Peripheral blood smear.
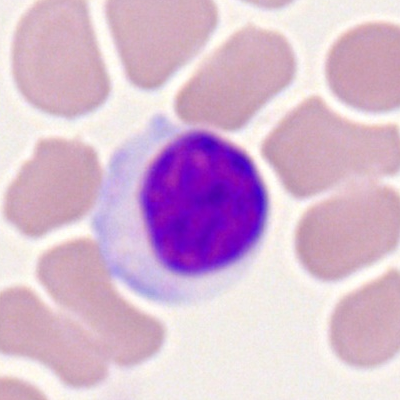

Morphological class = lymphocyte.